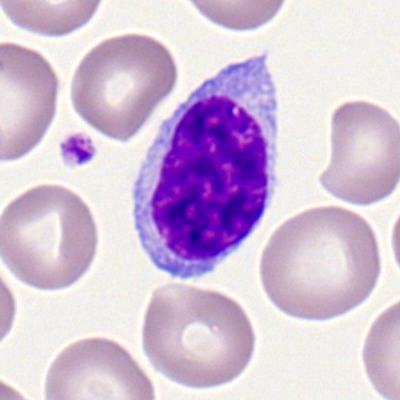
The cell shown is a typical lymphocyte.